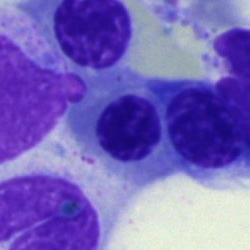 Single-cell crop from a bone marrow smear: nucleated red blood cell.